Bone marrow smear
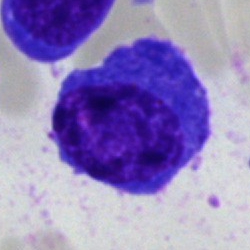 Plasmacyte.